Bone marrow aspirate smear:
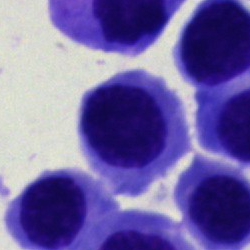
Specimen: bone marrow smear.
Morphological class: erythroblast.